Bone marrow aspirate smear; image size 250×250.
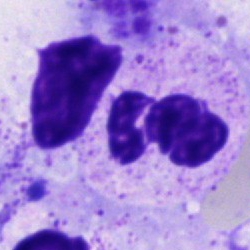Q: What is shown here?
A: Segmented neutrophil.